May Grünwald-Giemsa stain · 360×363 · peripheral blood film — 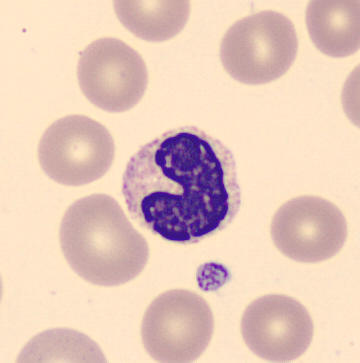 The cell shown is a band-form neutrophil.